Bone marrow aspirate smear: 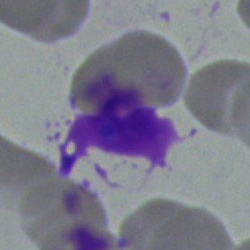 The cell shown is an artefact.